Field centered on one cell; peripheral blood film:
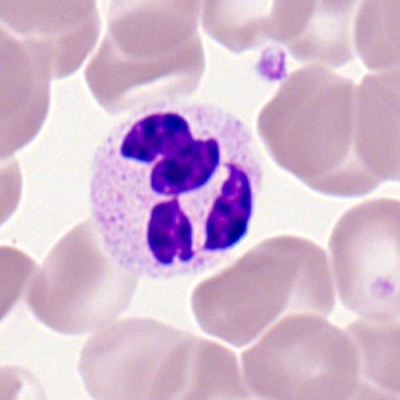{"cell_type": "neutrophil (segmented)", "lineage": "myeloid"}